Cropped around one cell. 250 by 250 pixels. Bone marrow aspirate smear — 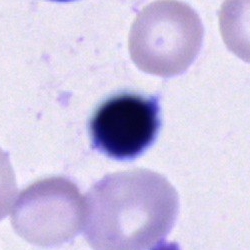 {"cell_type": "unidentifiable cell"}